Bone marrow smear · May-Grünwald-Giemsa/Pappenheim stain — 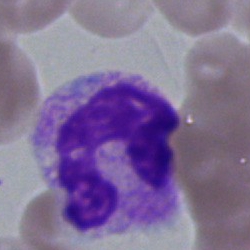 Cell — segmented neutrophil.